Bone marrow smear:
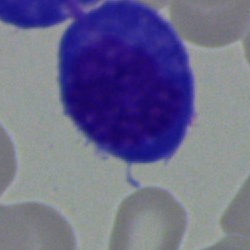
Cell type: plasma cell.